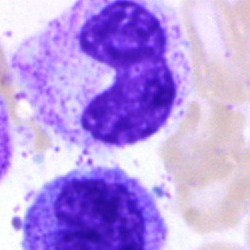 {"cell_type": "band neutrophil", "lineage": "myeloid"}